Cropped around one cell. Bone marrow aspirate smear.
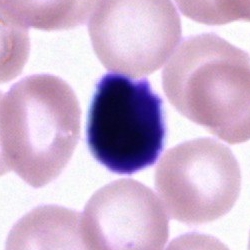Showing an artifact.